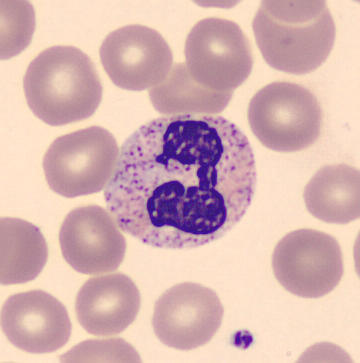 Peripheral blood smear. Showing a polymorphonuclear neutrophil.